Bone marrow smear.
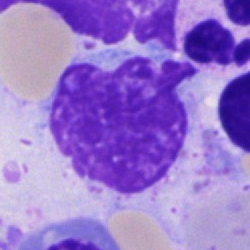 The cell shown is an artifact.